Bone marrow aspirate smear. Image size 250×250.
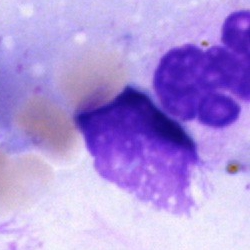
Q: What is shown here?
A: It is an artefact.